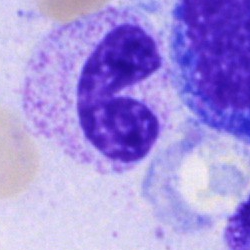The cell shown is a band-form neutrophil.